Bone marrow smear — 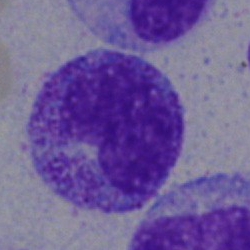Q: Which cell type is shown here?
A: This is a metamyelocyte.